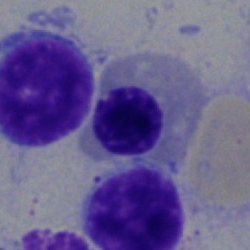{"cell_type": "normoblast", "lineage": "erythroid"}